Bone marrow smear: 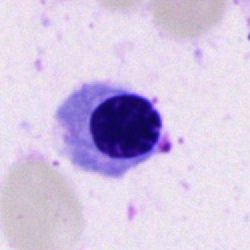

Q: What is the morphological classification of this cell?
A: It is an erythroblast.